Bone marrow smear — 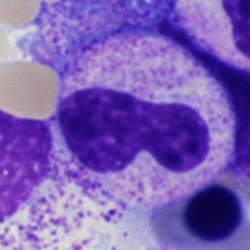The cell type is neutrophil (band).